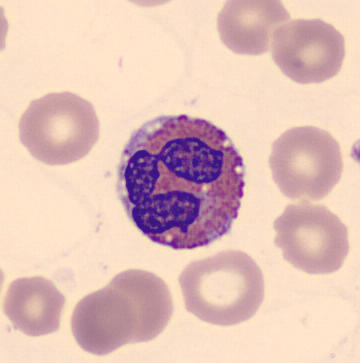Single-cell crop from a peripheral blood smear: eosinophilic granulocyte.